Bone marrow smear:
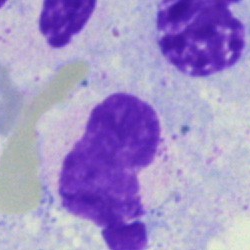Morphology consistent with an artifact.